Brightfield, 40× oil-immersion objective. Bone marrow aspirate smear
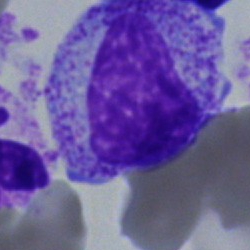 This is a myelocyte.